Bone marrow smear — 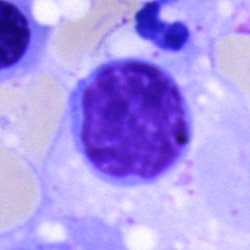 Morphology → lymphocyte.